Bone marrow smear:
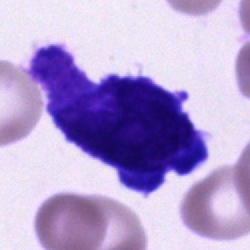Morphology consistent with an unidentifiable cell.